Bone marrow aspirate smear: 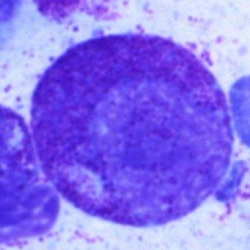Impression → myelocyte.